Bone marrow smear. Pappenheim-stained. 40× objective, oil immersion.
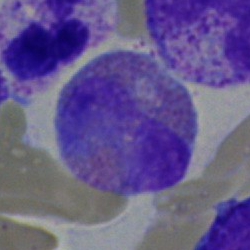
Cell — eosinophil.